Bone marrow aspirate smear: 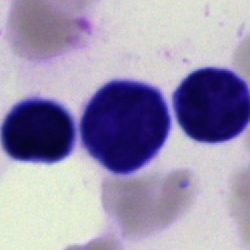

Specimen: bone marrow aspirate smear.
Classification: lymphocyte.